Bone marrow aspirate smear.
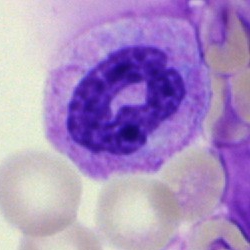Cell — polymorphonuclear neutrophil.